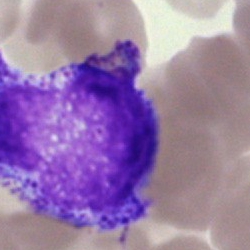 The cell shown is an artifact.